Bone marrow aspirate smear — 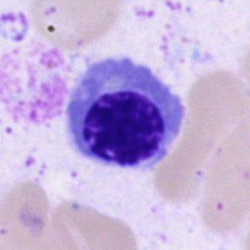Q: What cell is this?
A: A nucleated red blood cell.